Bone marrow smear: 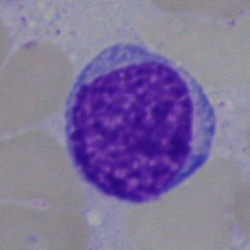
Cell type: lymphocyte.